Bone marrow aspirate smear: 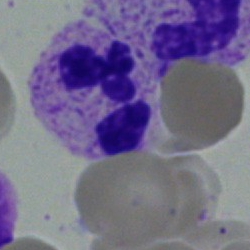The morphological class is segmented neutrophil.